Bone marrow aspirate smear. Brightfield microscopy, 40× oil immersion. May-Grünwald-Giemsa/Pappenheim stain: 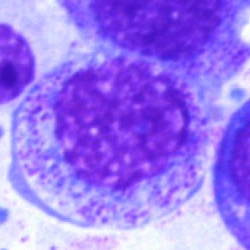

A myelocyte.